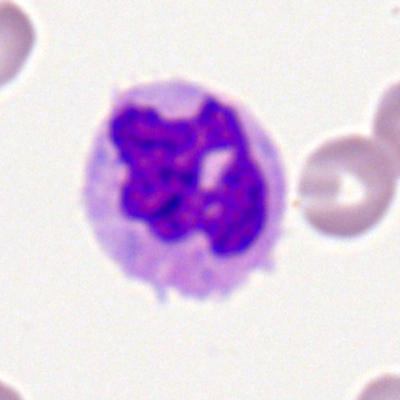A segmented neutrophil.